Cell of interest centered in the field; bone marrow aspirate smear
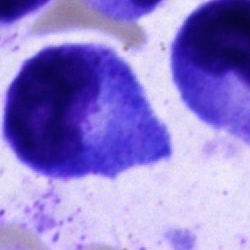
Q: What is shown here?
A: This is a progranulocyte.